Field centered on one cell · bone marrow smear · May-Grünwald-Giemsa/Pappenheim stain — 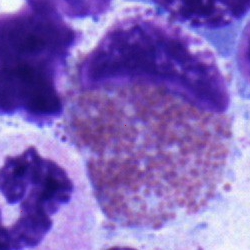 The cell shown is an eosinophilic granulocyte.